Bone marrow aspirate smear
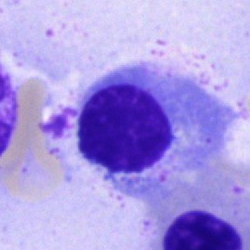 Showing a nucleated red blood cell.